Peripheral blood smear.
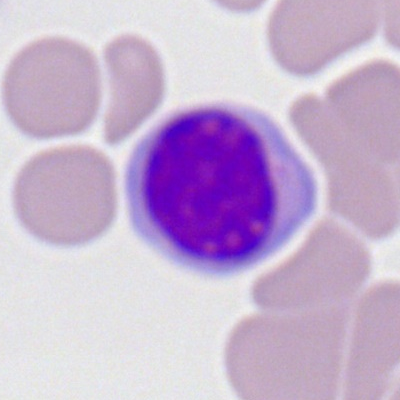
Cell type — lymphocyte.